Bone marrow smear; 250×250: 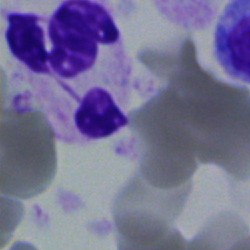Morphological class = neutrophil (segmented).